Bone marrow smear.
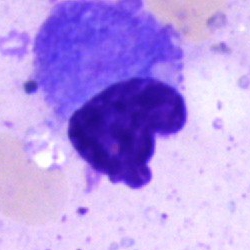 This is a plasmacyte.